Single-cell crop. Bone marrow aspirate smear
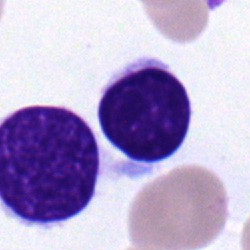Classification — lymphocyte.